Cropped around one cell. Bone marrow aspirate smear. 250×250 px: 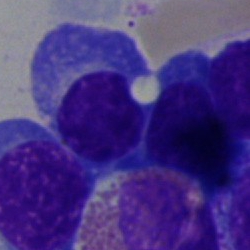

Morphological class — plasmacyte.